40× objective, oil immersion · bone marrow smear · 250×250:
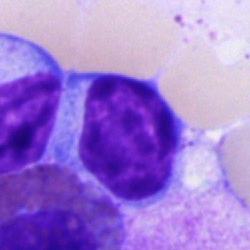 Impression — lymphocyte.